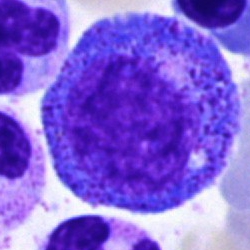
The cell is progranulocyte.